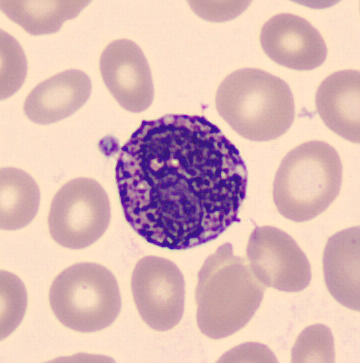Peripheral blood film.

Basophilic granulocyte.